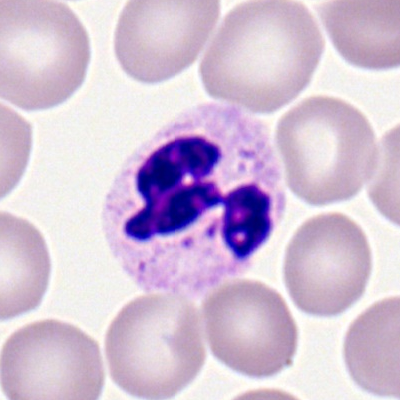

Specimen: peripheral blood film.
Classification: polymorphonuclear neutrophil.